Bone marrow aspirate smear
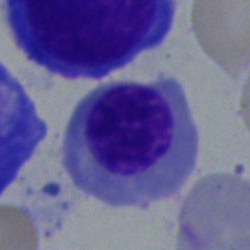Showing a nucleated red blood cell.